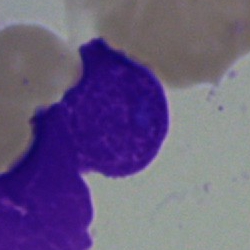

Bone marrow aspirate smear, cell at the center — artefact.